250×250; bone marrow smear: 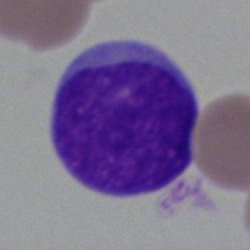Impression → blast.